400×400; peripheral blood smear; cropped around one cell
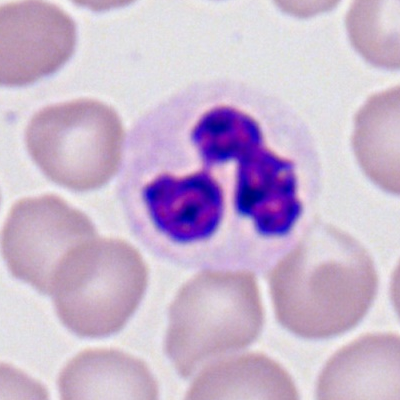

Morphology — polymorphonuclear neutrophil.